100× objective, oil immersion; peripheral blood smear.
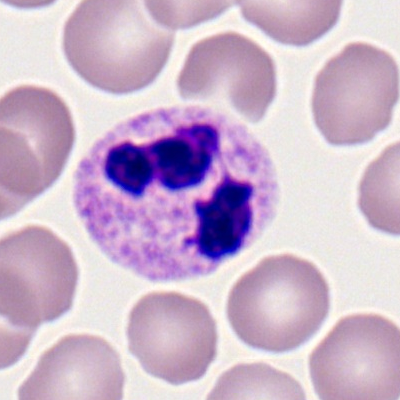 Specimen: peripheral blood film.
Classification: polymorphonuclear neutrophil.